Bone marrow aspirate smear
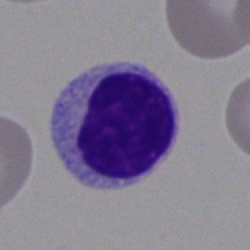
Specimen: bone marrow aspirate smear.
Cell: lymphocyte.
Lineage: lymphoid.